Bone marrow smear
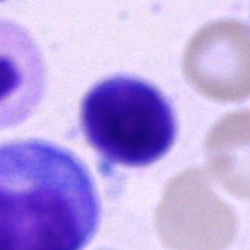
Cell = lymphocyte.